Bone marrow smear: 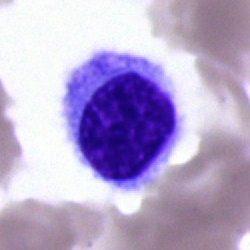
A hairy cell.